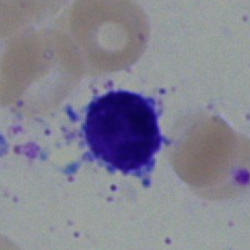
Q: Identify the cell.
A: A lymphocyte.